40× objective, oil immersion; bone marrow aspirate smear:
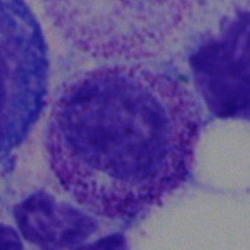Specimen: bone marrow smear.
Morphological class: myelocyte.
Lineage: myeloid.